Bone marrow smear.
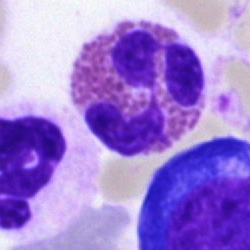

Q: Identify the cell.
A: Eosinophilic granulocyte.